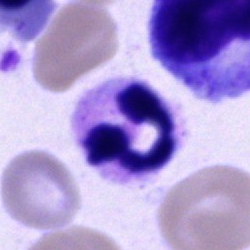Q: Identify the cell.
A: Neutrophil (segmented).